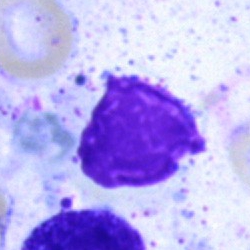Specimen: bone marrow smear.
Classification: artifact.